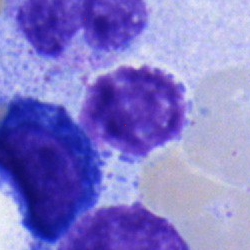
Bone marrow smear showing a lymphocyte.